Bone marrow smear · field centered on one cell — 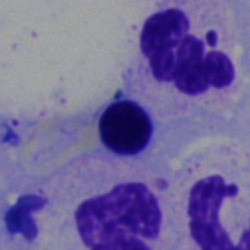

Morphology → erythroblast.